Bone marrow aspirate smear: 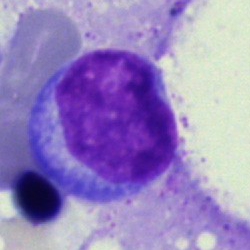Cell type: lymphocyte.